Single-cell crop; 250 by 250 pixels; bone marrow smear.
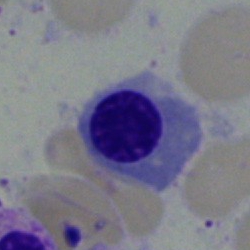 Morphology — nucleated red cell.